Bone marrow aspirate smear:
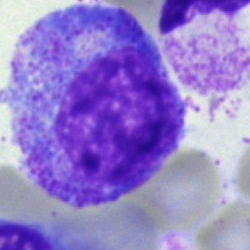
Progranulocyte.